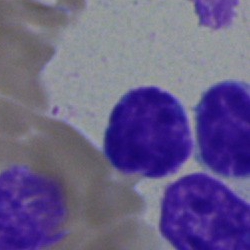 A lymphocyte.